Bone marrow aspirate smear; 40× objective, oil immersion:
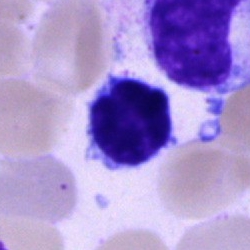
Lymphocyte.